Peripheral blood film: 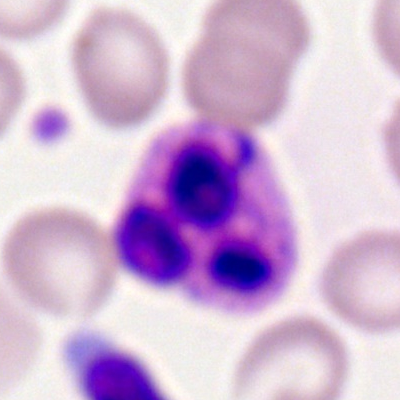Q: What is the morphological classification of this cell?
A: Basophilic granulocyte.